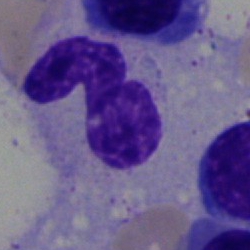
Q: What is shown here?
A: A neutrophil (segmented).